Bone marrow aspirate smear: 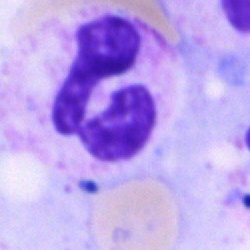

Showing a polymorphonuclear neutrophil.